Bone marrow aspirate smear
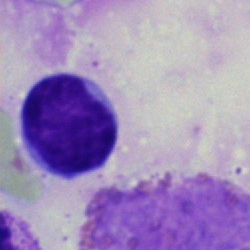 Showing a lymphocyte.